Bone marrow smear; cell of interest centered in the field; brightfield microscopy, 40× oil immersion:
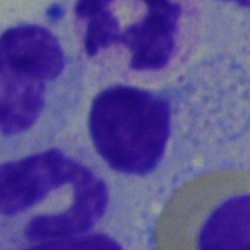This is a lymphocyte.